Bone marrow smear — 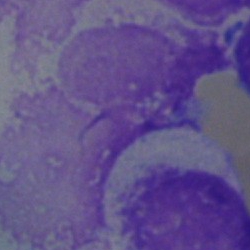 Q: What is shown here?
A: Artifact.